Bone marrow aspirate smear:
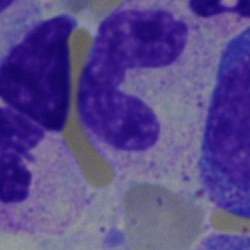
Impression → neutrophil (band).